Bone marrow aspirate smear
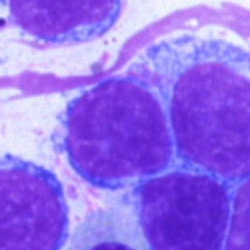Lymphocyte.